Bone marrow aspirate smear · May-Grünwald-Giemsa/Pappenheim stain
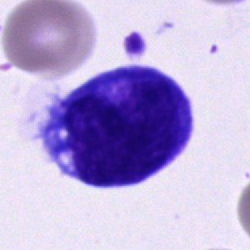

Impression → unidentifiable cell.